Bone marrow aspirate smear — 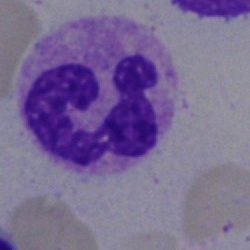

Specimen: bone marrow smear.
Cell type: neutrophil (segmented).
Lineage: myeloid.